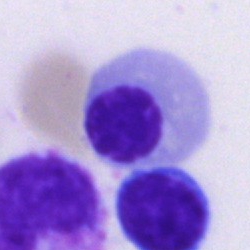 Morphology consistent with a nucleated red blood cell.